Bone marrow smear · 250 by 250 pixels:
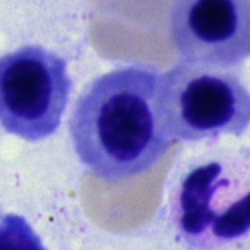
Cell at the center identified as an erythroblast.